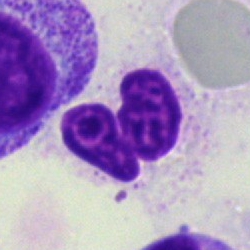 Morphology — artefact.